Bone marrow smear. 250×250: 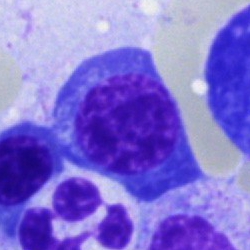 Morphology → normoblast.